Brightfield microscopy, 40× oil immersion; cell of interest centered in the field; bone marrow aspirate smear:
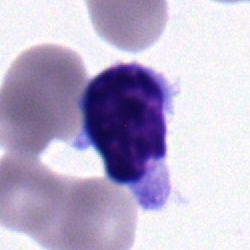This is a lymphocyte.